Bone marrow smear
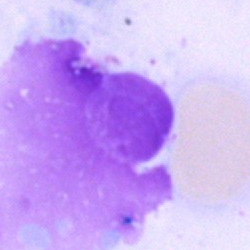Morphology consistent with an artifact.